Bone marrow smear; 40× objective, oil immersion
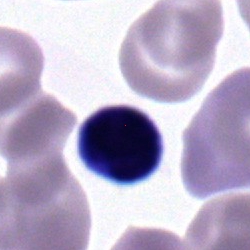 Morphological class — lymphocyte.